Peripheral blood film:
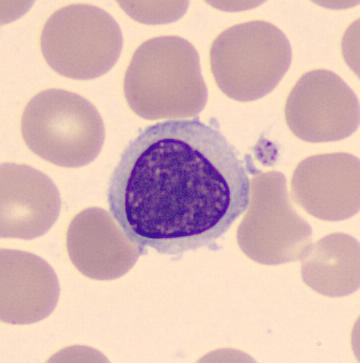

Q: What is shown here?
A: Lymphocyte.